Bone marrow aspirate smear: 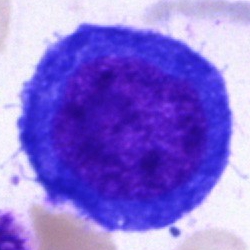
Classification = pronormoblast.